Peripheral blood film — 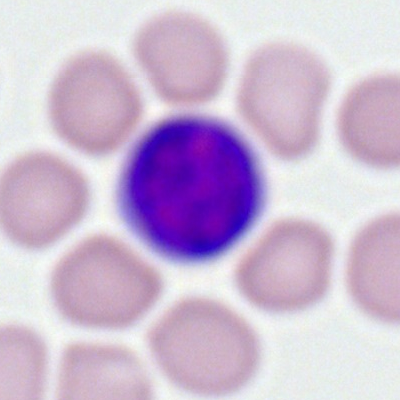 Q: What type of cell is this?
A: It is a lymphocyte.